Bone marrow smear — 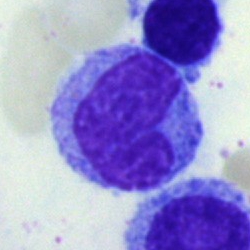

Q: Identify the cell.
A: This is a monocyte.